Bone marrow aspirate smear — 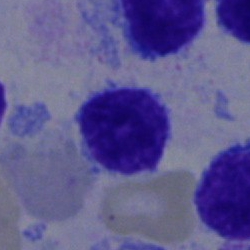Lymphocyte.